Bone marrow smear — 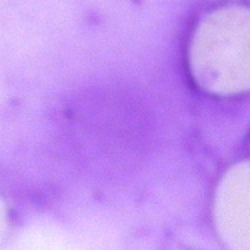

Classification — artefact.